250 by 250 pixels; bone marrow aspirate smear — 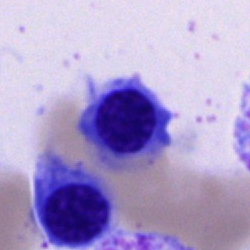Morphology — erythroblast.